Bone marrow aspirate smear; brightfield microscopy, 40× oil immersion: 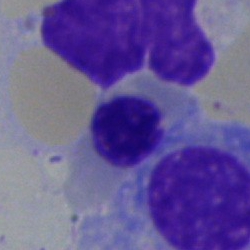 Cell at the center identified as an erythroblast.